Bone marrow smear.
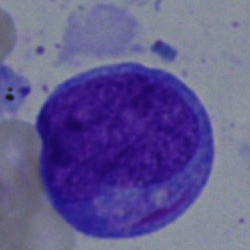Cell at the center identified as a blast.